Bone marrow aspirate smear:
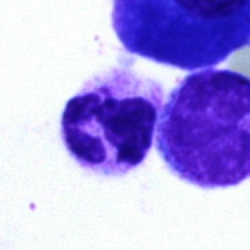Polymorphonuclear neutrophil.